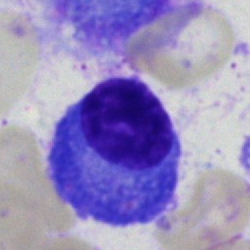

Specimen: bone marrow aspirate smear.
Classification: plasmacyte.
Lineage: lymphoid.